Bone marrow smear: 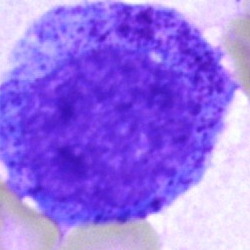
Morphology consistent with a promyelocyte.